Bone marrow smear: 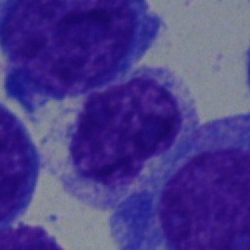Cell — myelocyte.